Cropped around one cell · bone marrow aspirate smear
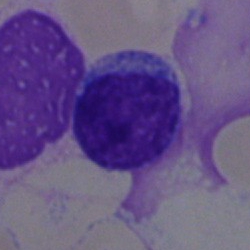Q: What is the morphological classification of this cell?
A: It is a lymphocyte.